Bone marrow smear: 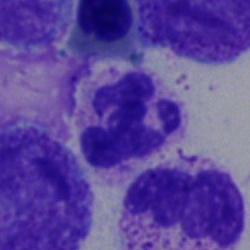Morphology consistent with a polymorphonuclear neutrophil.